Bone marrow aspirate smear:
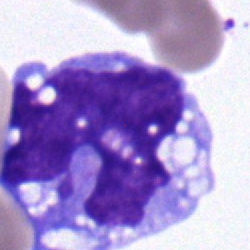

Monocyte.